Bone marrow aspirate smear — 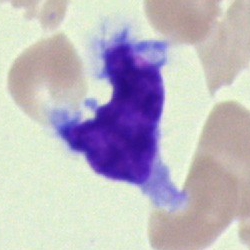
Cell at the center identified as a lymphocyte.